Peripheral blood film. Romanowsky stain: 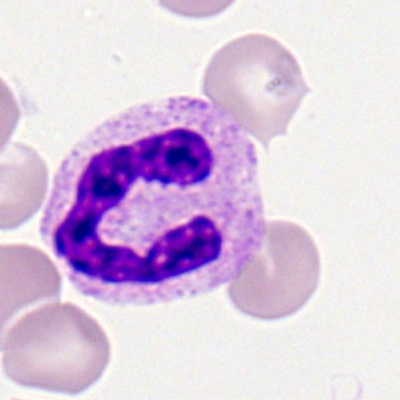

Cell: polymorphonuclear neutrophil.